Bone marrow smear.
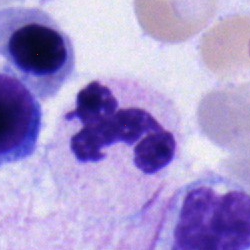Q: What is shown here?
A: Polymorphonuclear neutrophil.